Brightfield, 40× oil-immersion objective. Bone marrow aspirate smear
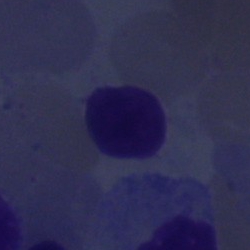 Q: What is the morphological classification of this cell?
A: A lymphocyte.